Bone marrow smear — 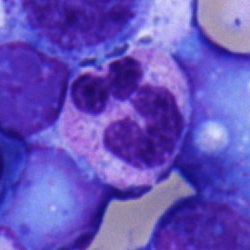 Morphology — segmented neutrophil.